Bone marrow smear
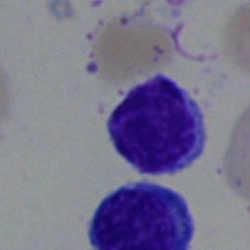Lymphocyte.